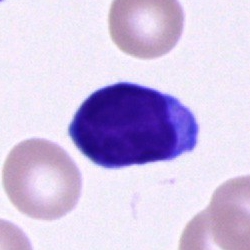{"cell_type": "lymphocyte", "lineage": "lymphoid"}